Bone marrow smear
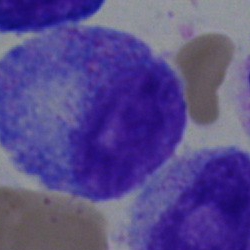
Cell — myelocyte.